Bone marrow aspirate smear — 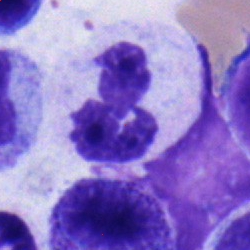

Morphological class = polymorphonuclear neutrophil.